Brightfield microscopy, 40× oil immersion · bone marrow smear
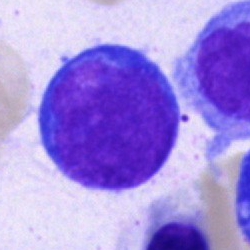Specimen: bone marrow aspirate smear.
Classification: proerythroblast.
Lineage: erythroid.